Bone marrow aspirate smear; May-Grünwald-Giemsa stain:
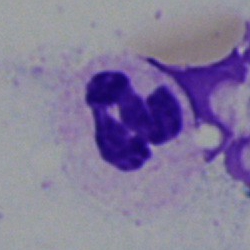Impression → segmented neutrophil.